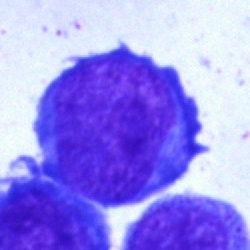

The classification is blast cell.